Bone marrow smear.
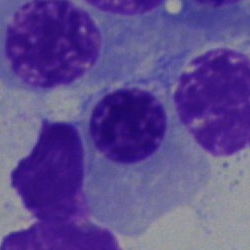Morphology consistent with a nucleated red blood cell.